Peripheral blood film — 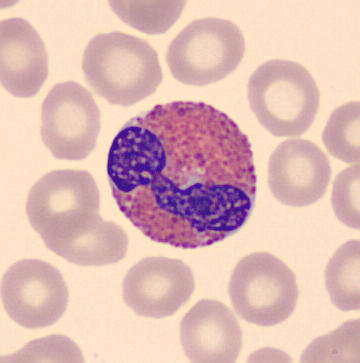 The cell type is eosinophilic granulocyte.